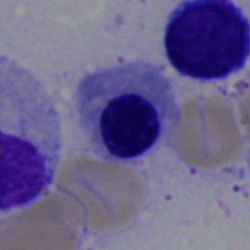 Morphology — nucleated red cell.